Bone marrow aspirate smear:
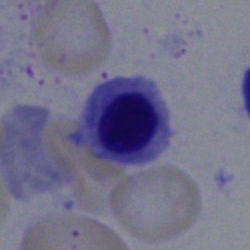 Classification = erythroblast.